Peripheral blood film; Romanowsky-type stain: 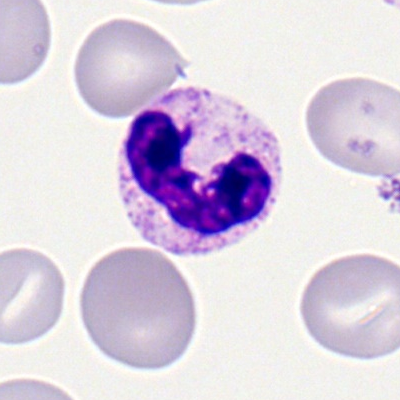
Specimen: peripheral blood smear.
Cell type: neutrophil (segmented).